Bone marrow aspirate smear
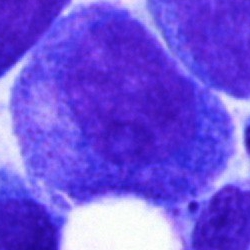 Impression → progranulocyte.